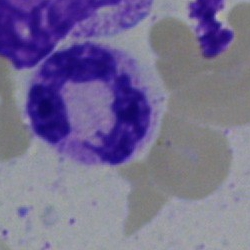

Cell — neutrophil (segmented).